Bone marrow aspirate smear · 250 by 250 pixels · brightfield, 40× oil-immersion objective
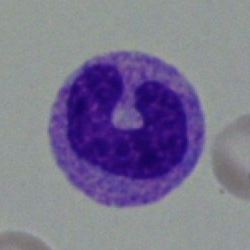Q: What type of cell is this?
A: Stab cell.